Field centered on one cell. Bone marrow smear.
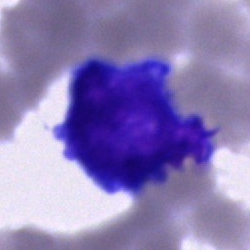

Q: Which cell type is shown here?
A: This is a blast.